Bone marrow aspirate smear:
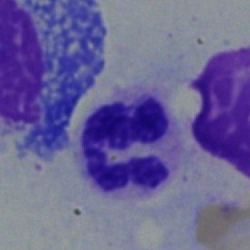

Specimen: bone marrow smear.
Classification: polymorphonuclear neutrophil.